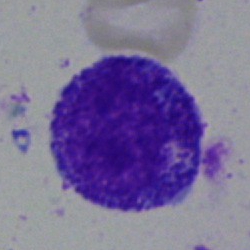Morphological class = myelocyte.